May-Grünwald-Giemsa/Pappenheim stain; bone marrow aspirate smear.
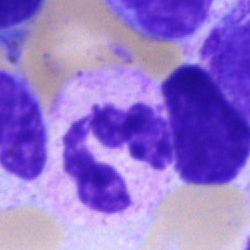 The cell shown is a neutrophil (segmented).